Bone marrow smear:
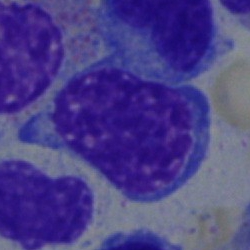 Q: Which cell type is shown here?
A: A nucleated red cell.